Bone marrow smear: 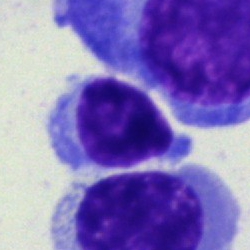 Lymphocyte.